Bone marrow aspirate smear · single-cell crop — 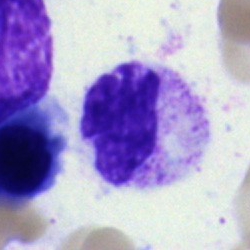
Cell type = neutrophil (segmented).